Bone marrow aspirate smear: 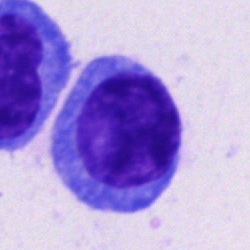The cell shown is a plasmacyte.